Bone marrow smear.
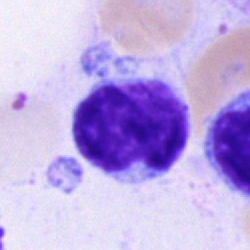Cell at the center identified as a lymphocyte.